Peripheral blood smear.
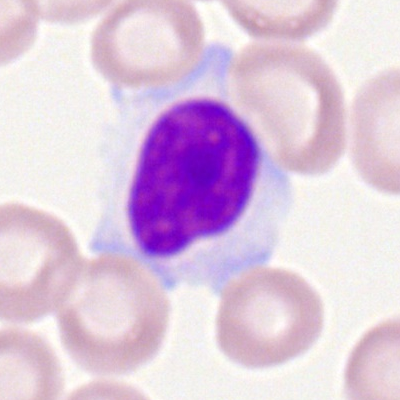
Q: What cell is this?
A: A typical lymphocyte.